Bone marrow smear: 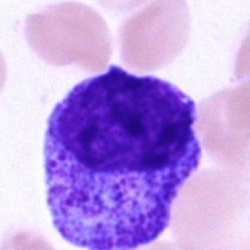

Impression — progranulocyte.